Peripheral blood film — 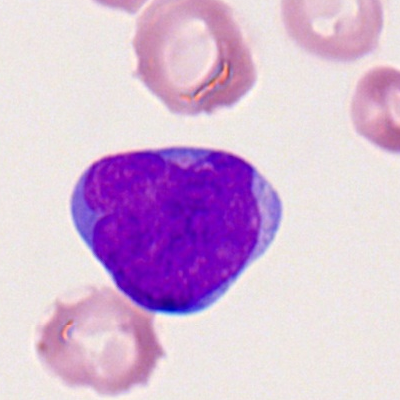 Morphology — myeloid blast.